Bone marrow aspirate smear
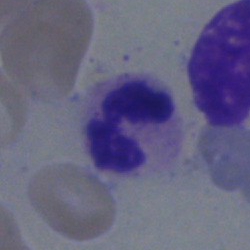
Cell at the center identified as a neutrophil (segmented).